Brightfield microscopy, 40× oil immersion. Bone marrow aspirate smear. May-Grünwald-Giemsa stain.
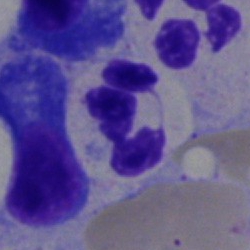
Morphology consistent with a neutrophil (segmented).